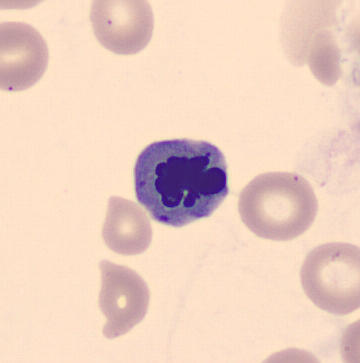
Identified as a nucleated red blood cell. Acquisition: 360 by 363 pixels. Peripheral blood smear. Cropped around one cell.